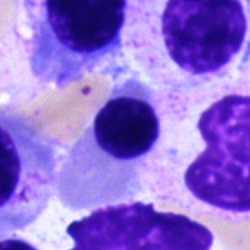
Bone marrow smear showing a nucleated red blood cell.